Cell of interest centered in the field · bone marrow aspirate smear.
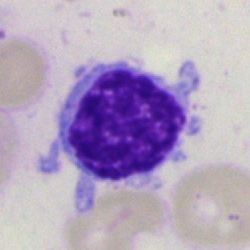 Cell — lymphocyte.